Bone marrow aspirate smear; 250 by 250 pixels; field centered on one cell — 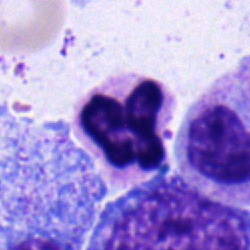Q: What type of cell is this?
A: A polymorphonuclear neutrophil.